Peripheral blood film
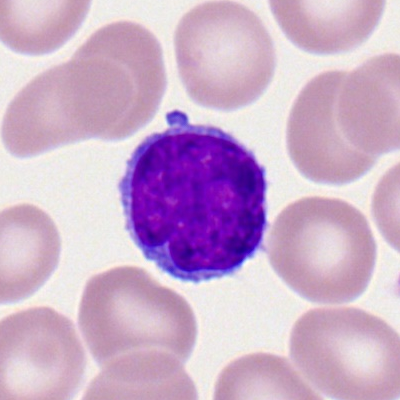
Cell at the center identified as a typical lymphocyte.